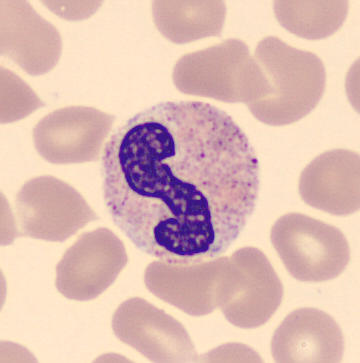
Morphology → polymorphonuclear neutrophil.

Peripheral blood smear.